Bone marrow aspirate smear; single-cell crop; 250×250 px
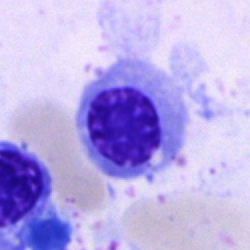
This is a nucleated red blood cell.